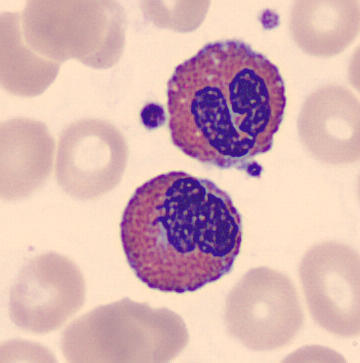Acquisition: Peripheral blood film; single-cell crop.

Cell at the center identified as an eosinophil.